Bone marrow smear
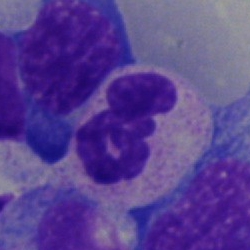
{"cell_type": "segmented neutrophil"}